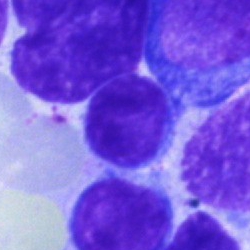{"cell_type": "lymphocyte"}